Bone marrow smear. Brightfield microscopy, 40× oil immersion
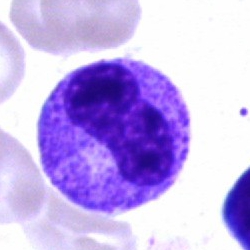

Specimen: bone marrow aspirate smear.
Classification: neutrophil (band).